250 by 250 pixels; bone marrow aspirate smear: 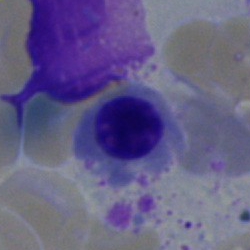
Q: What is shown here?
A: Erythroblast.